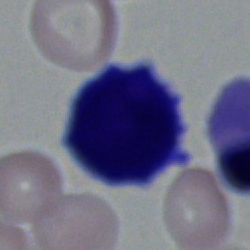 Cell type = blast cell.